MGG-stained; bone marrow smear; field centered on one cell: 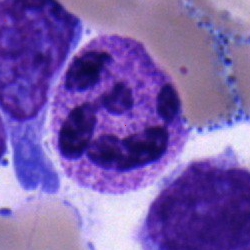This is a neutrophil (segmented).